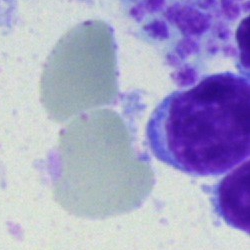 Specimen: bone marrow aspirate smear.
Cell type: lymphocyte.
Lineage: lymphoid.